Bone marrow aspirate smear — 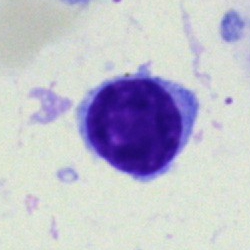
Cell: lymphocyte.